Bone marrow smear.
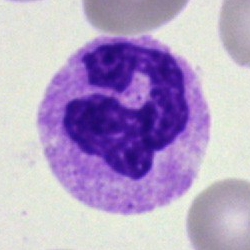
Morphology → segmented neutrophil.